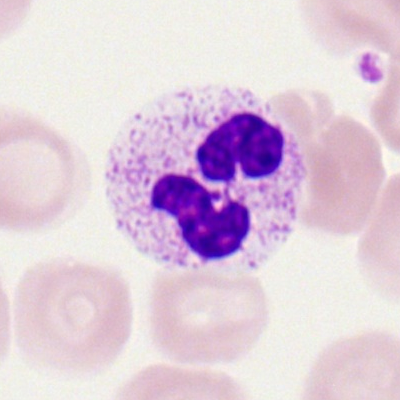 The cell is neutrophil (segmented).